Bone marrow aspirate smear · 40× oil immersion:
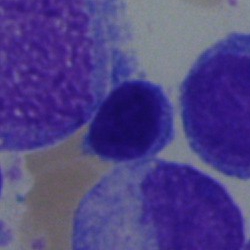

Cell type: lymphocyte.